Bone marrow aspirate smear:
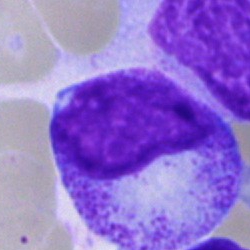

Cell at the center identified as a progranulocyte.